Bone marrow aspirate smear:
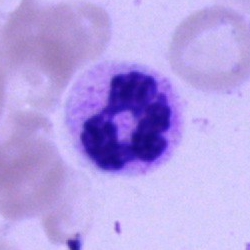
A segmented neutrophil.